Peripheral blood smear — 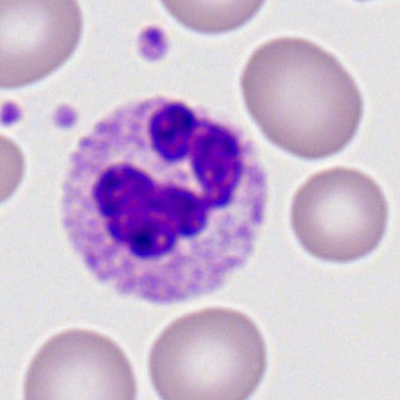
Cell = neutrophil (segmented).